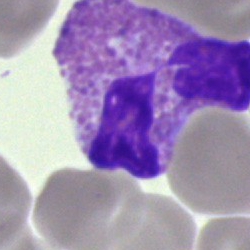Cell — eosinophilic granulocyte.